250 by 250 pixels; May-Grünwald-Giemsa/Pappenheim stain; bone marrow aspirate smear:
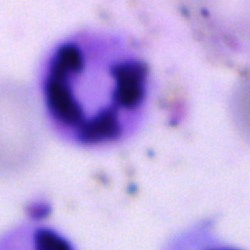
This is a polymorphonuclear neutrophil.